250×250 px · bone marrow aspirate smear: 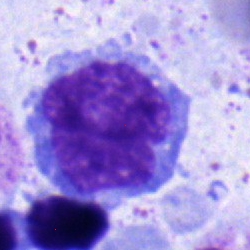 Cell at the center identified as a monocyte.